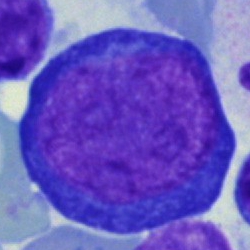 Cell type: proerythroblast.